Cell of interest centered in the field. Bone marrow smear — 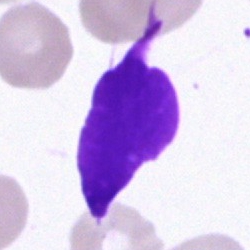 The cell shown is an artifact.